Bone marrow smear · 250 by 250 pixels · cropped around one cell.
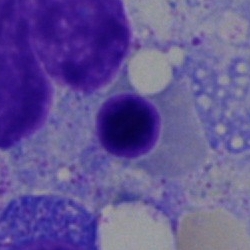 Specimen: bone marrow aspirate smear.
Cell type: erythroblast.
Lineage: erythroid.